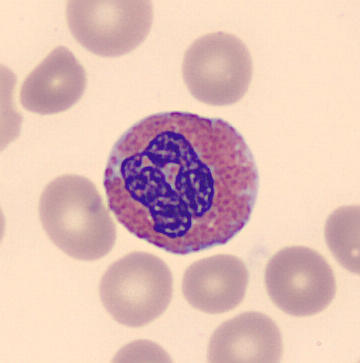
May Grünwald-Giemsa stain · peripheral blood film.
The cell shown is an eosinophil.